Bone marrow smear. May-Grünwald-Giemsa/Pappenheim stain — 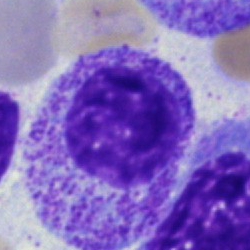 Q: What is shown here?
A: Myelocyte.